Brightfield microscopy, 40× oil immersion. Bone marrow smear: 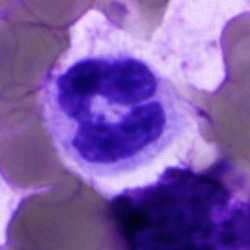 Q: Identify the cell.
A: A polymorphonuclear neutrophil.